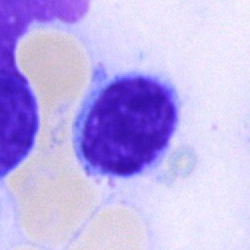
Classification = lymphocyte.